Bone marrow smear
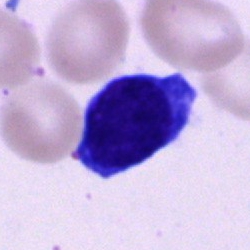
The cell type is lymphocyte.